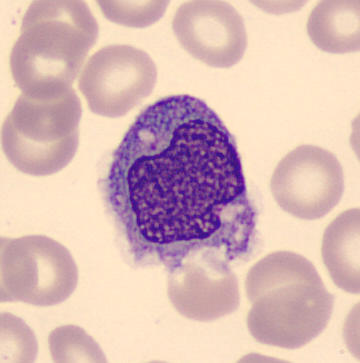A monocyte.